Bone marrow aspirate smear — 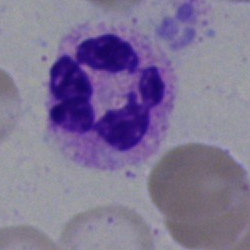

A polymorphonuclear neutrophil.